Bone marrow smear
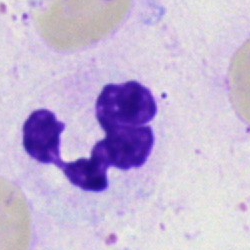 Impression → polymorphonuclear neutrophil.